Single-cell crop; 250 by 250 pixels; bone marrow aspirate smear: 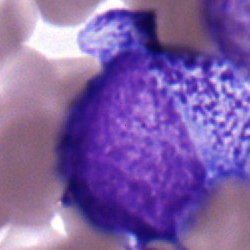
Promyelocyte.